MGG-stained. Bone marrow aspirate smear: 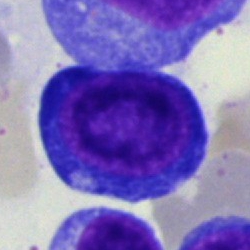Cell at the center identified as a proerythroblast.